Pappenheim-stained · bone marrow aspirate smear:
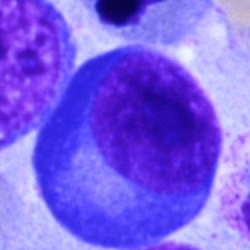 Q: What is shown here?
A: It is a plasma cell.